Bone marrow aspirate smear. 250 by 250 pixels. 40× objective, oil immersion — 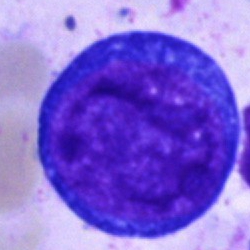

Cell type: pronormoblast.